Peripheral blood smear; 400×400 px; Romanowsky-stained — 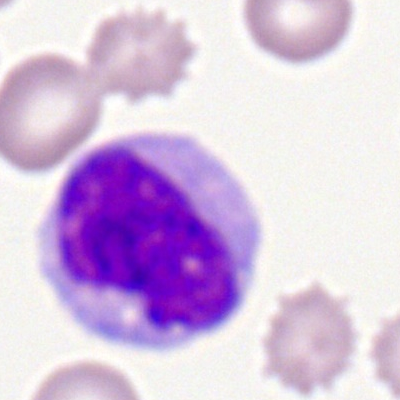
Specimen: peripheral blood film.
Classification: monocyte.